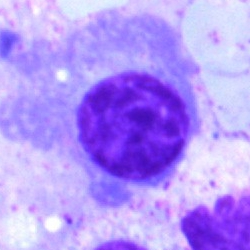Showing a plasma cell.